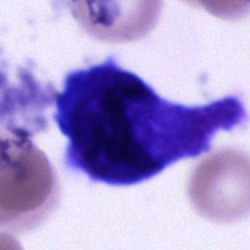
Specimen: bone marrow smear.
Cell: unidentifiable cell.